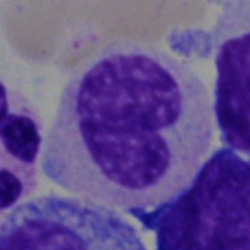Q: What type of cell is this?
A: This is a metamyelocyte.